40× oil immersion · bone marrow smear
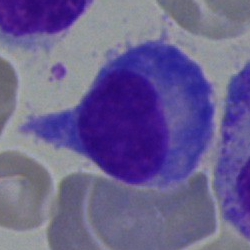Cell type: plasmacyte.